Bone marrow aspirate smear.
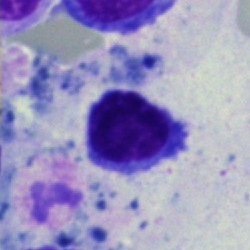
Impression — lymphocyte.